Bone marrow smear
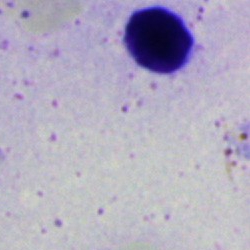Lymphocyte.